Bone marrow aspirate smear.
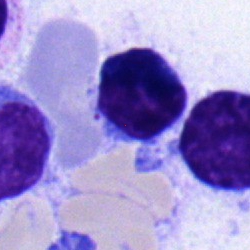

Q: Identify the cell.
A: It is a lymphocyte.